Peripheral blood smear:
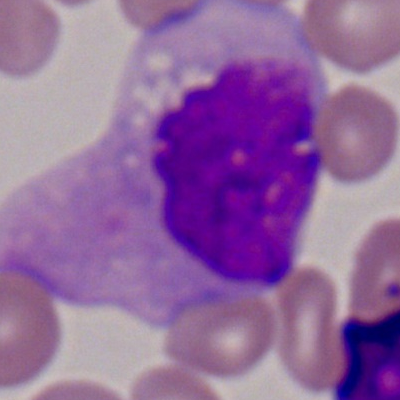

Specimen: peripheral blood smear.
Morphological class: monocyte.
Lineage: myeloid.